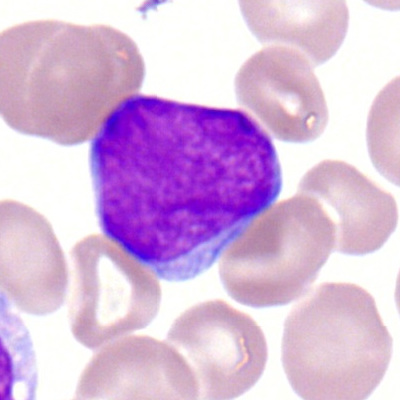 Q: What is the morphological classification of this cell?
A: It is a myeloid blast.